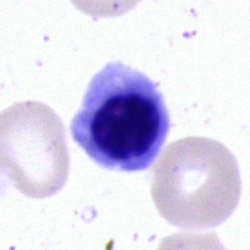Impression → erythroblast.